100× oil immersion, 14.14 px/µm · peripheral blood film · cell of interest centered in the field — 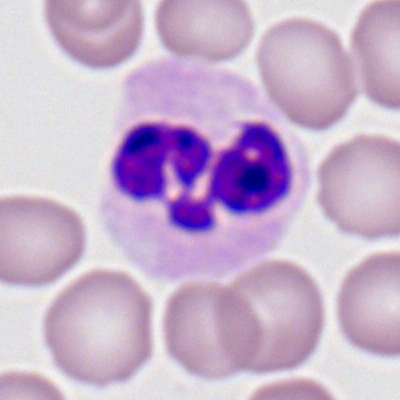

Morphology — polymorphonuclear neutrophil.